Peripheral blood smear: 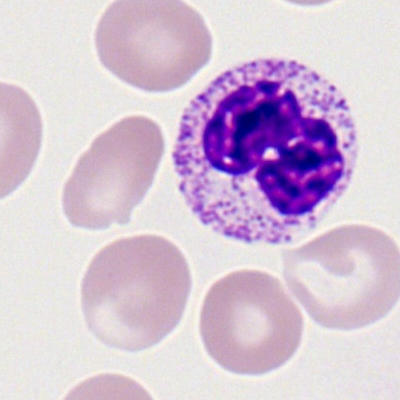Morphological class = polymorphonuclear neutrophil.